Bone marrow smear · field centered on one cell — 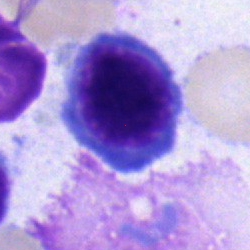

Specimen: bone marrow smear.
Classification: nucleated red cell.
Lineage: erythroid.